Bone marrow aspirate smear — 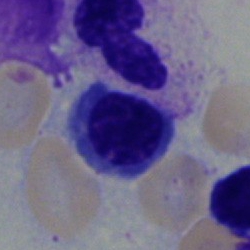

The cell shown is an erythroblast.